Bone marrow aspirate smear. 250×250:
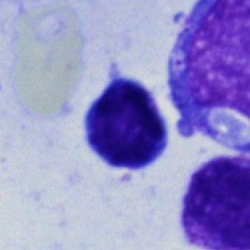Lymphocyte.